Bone marrow smear — 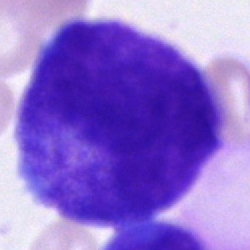The cell shown is a progranulocyte.